Bone marrow smear · field centered on one cell
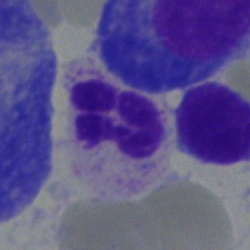
Cell type = polymorphonuclear neutrophil.